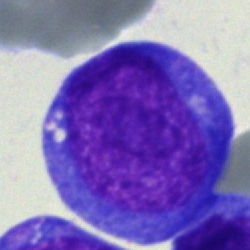Classification — blast.